Single-cell crop; bone marrow smear
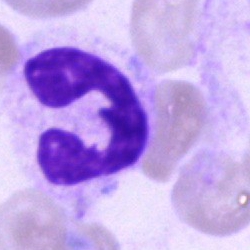 Impression → neutrophil (band).